Bone marrow smear: 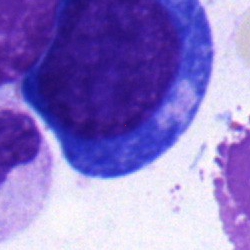
Impression → pronormoblast.